Field centered on one cell · bone marrow smear.
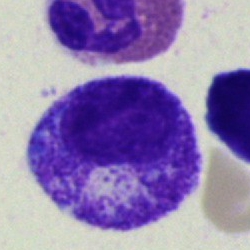

Q: What is the morphological classification of this cell?
A: It is a myelocyte.